Bone marrow smear — 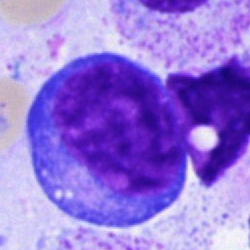

Blast.